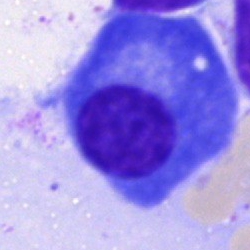

Plasma cell.